Bone marrow smear — 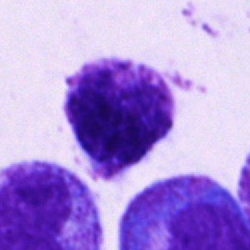 {"cell_type": "basophilic granulocyte"}